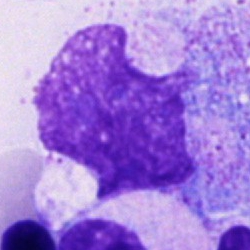Q: What is shown here?
A: It is an artefact.